Bone marrow smear: 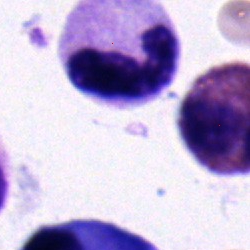 Eosinophilic granulocyte.